Bone marrow smear · image size 250×250 — 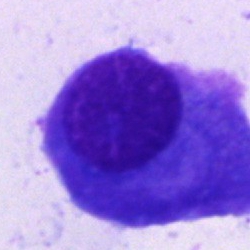
Q: Which cell type is shown here?
A: Plasmacyte.